Bone marrow aspirate smear. Pappenheim-stained: 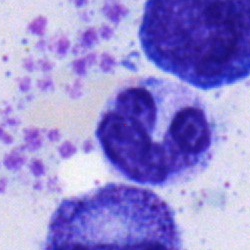

Q: Identify the cell.
A: Neutrophil (band).